Bone marrow smear
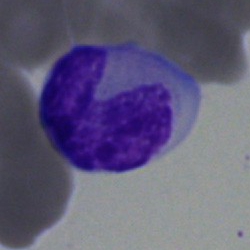
A monocyte.